Bone marrow smear. May-Grünwald-Giemsa stain:
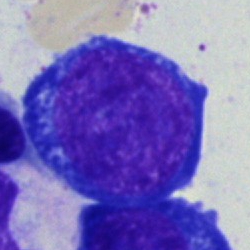
Specimen: bone marrow smear.
Cell: proerythroblast.
Lineage: erythroid.